Bone marrow aspirate smear; 40× oil immersion: 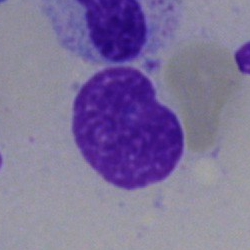This is an artifact.